Brightfield, 40× oil-immersion objective · cell of interest centered in the field · bone marrow aspirate smear
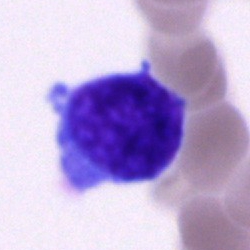

Showing a blast.